Bone marrow aspirate smear
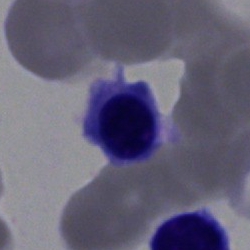
Showing an erythroblast.